Bone marrow smear: 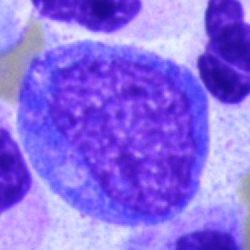

Q: What is the morphological classification of this cell?
A: It is a promyelocyte.